Bone marrow aspirate smear
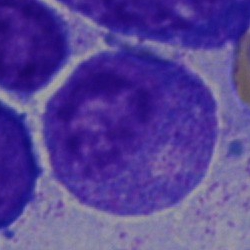
Progranulocyte.